250 by 250 pixels; bone marrow aspirate smear; single-cell crop.
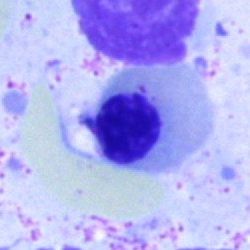Morphological class = normoblast.